Image size 250×250; brightfield, 40× oil-immersion objective; bone marrow aspirate smear
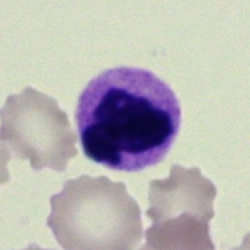

Q: Which cell type is shown here?
A: This is a polymorphonuclear neutrophil.